Bone marrow smear. 40× oil immersion. Single-cell crop
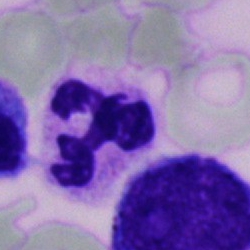

Showing a neutrophil (segmented).